Bone marrow smear:
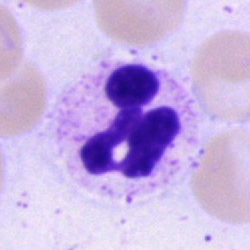Specimen: bone marrow smear.
Cell type: neutrophil (segmented).